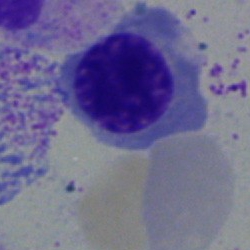Cell type: normoblast.